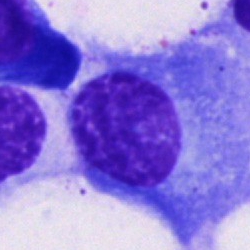Morphology → plasma cell.